Cropped around one cell. Peripheral blood film.
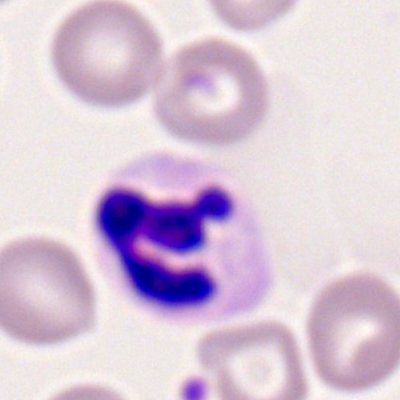Morphology consistent with a segmented neutrophil.